Peripheral blood film — 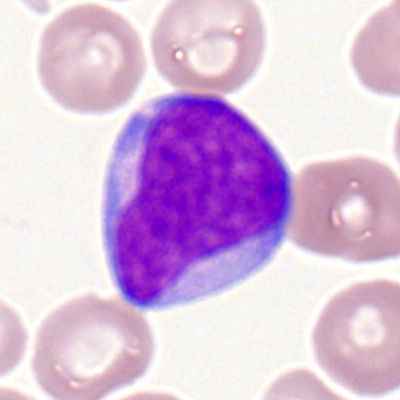
This is a myeloid blast.